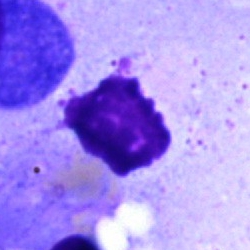

Morphology — artifact.